Bone marrow smear:
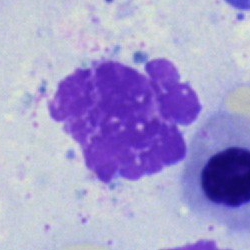Classification — artifact.